Single-cell crop. Bone marrow smear — 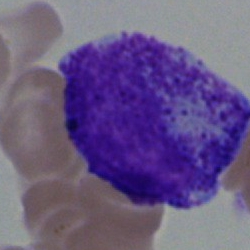
The cell shown is a myelocyte.